Bone marrow aspirate smear.
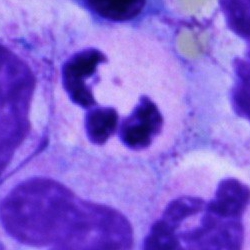 Morphology — polymorphonuclear neutrophil.